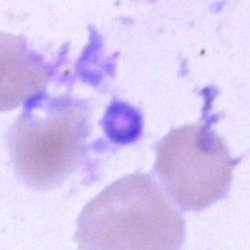 Impression — artefact.